Bone marrow smear; May-Grünwald-Giemsa stain:
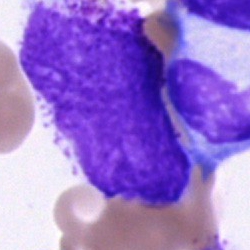

Morphological class — unidentifiable cell.